Brightfield microscopy, 40× oil immersion · bone marrow aspirate smear · single-cell crop.
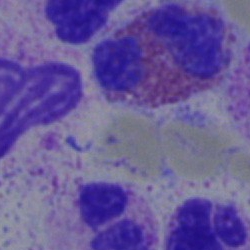 Morphology — eosinophilic granulocyte.